Bone marrow smear:
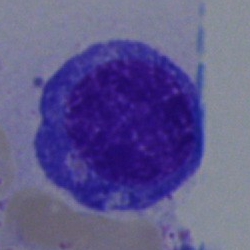

The classification is erythroblast.